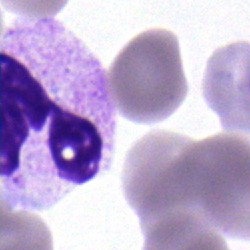 Showing a segmented neutrophil.